250 by 250 pixels. Field centered on one cell. Bone marrow smear — 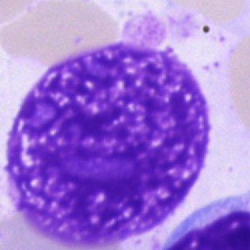

Specimen: bone marrow aspirate smear.
Classification: artefact.